Bone marrow smear:
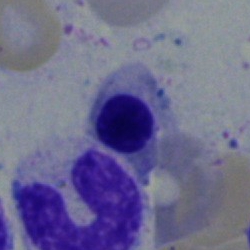 Cell type = normoblast.